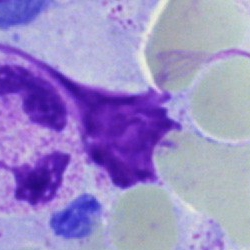 {"cell_type": "artefact"}